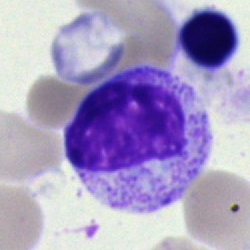 A metamyelocyte on a bone marrow smear.